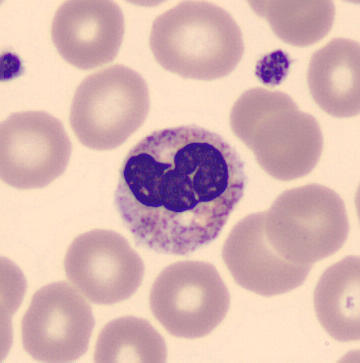 {"cell_type": "band neutrophil", "lineage": "myeloid"}